250×250 px. Bone marrow aspirate smear.
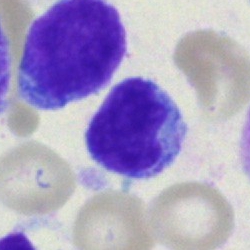 The classification is lymphocyte.